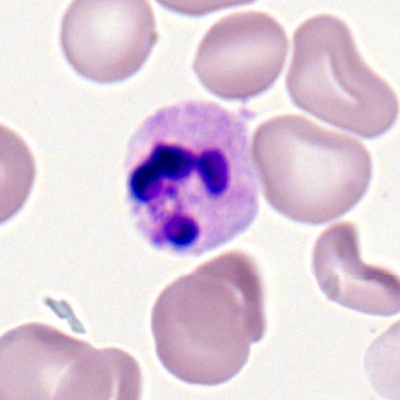 Cell — polymorphonuclear neutrophil.